Single-cell crop · bone marrow smear.
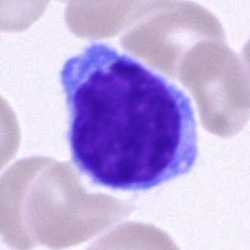

Q: What cell is this?
A: A lymphocyte.